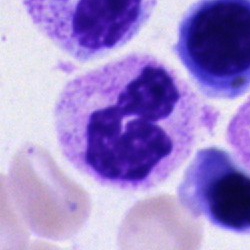
Specimen: bone marrow smear.
Cell: polymorphonuclear neutrophil.
Lineage: myeloid.